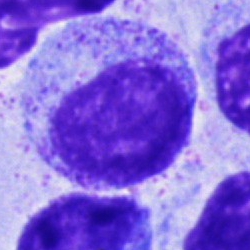Bone marrow smear showing a progranulocyte.